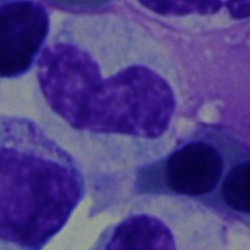
A stab cell on a bone marrow smear.